Bone marrow smear:
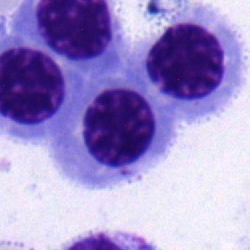 Cell: nucleated red blood cell.